Bone marrow smear — 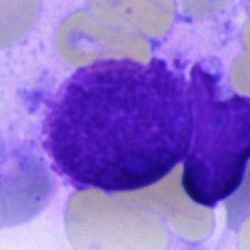
Specimen: bone marrow aspirate smear.
Classification: artefact.